Bone marrow smear:
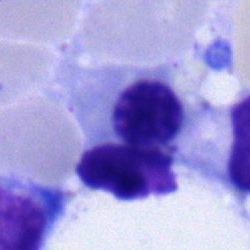

Cell = nucleated red cell.